Bone marrow aspirate smear.
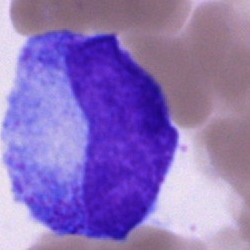

The classification is promyelocyte.